250×250 px · bone marrow aspirate smear · MGG-stained.
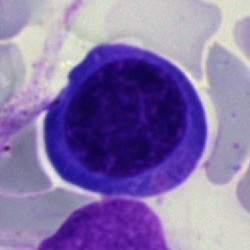
The cell shown is a normoblast.